Bone marrow smear · MGG-stained: 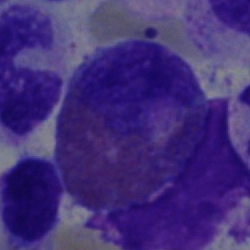 Q: What cell is this?
A: An eosinophilic granulocyte.